Bone marrow aspirate smear:
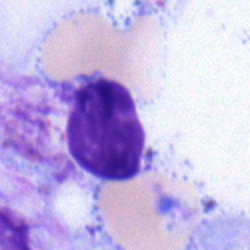

Specimen: bone marrow aspirate smear.
Cell: lymphocyte.